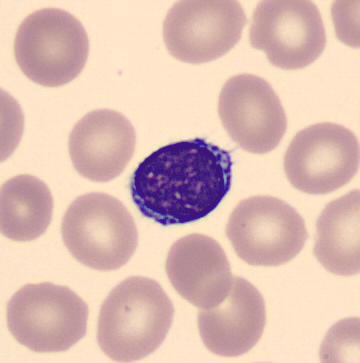CellaVision DM96 digital cell image; peripheral blood film. Q: What cell is this?
A: It is a lymphocyte.